Bone marrow aspirate smear: 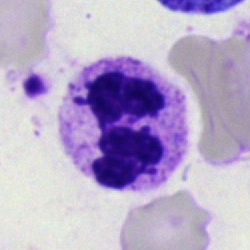Morphological class: segmented neutrophil.